Bone marrow smear.
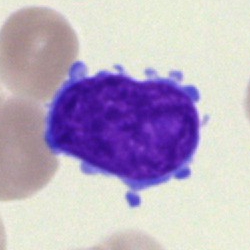This is a blast.